Bone marrow smear
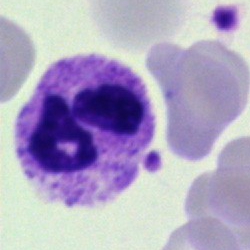A neutrophil (segmented).